Field centered on one cell; bone marrow smear
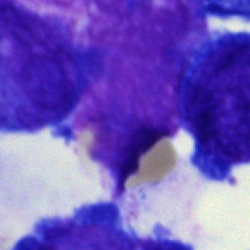
Q: What is shown here?
A: This is an artefact.